Bone marrow aspirate smear · brightfield microscopy, 40× oil immersion: 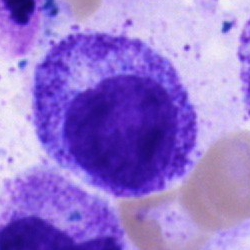
Showing a progranulocyte.